40× objective, oil immersion · 250 by 250 pixels · bone marrow smear — 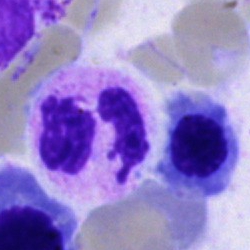
Specimen: bone marrow smear.
Morphological class: polymorphonuclear neutrophil.
Lineage: myeloid.